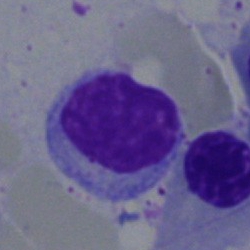 Cell at the center identified as a lymphocyte.